Bone marrow smear — 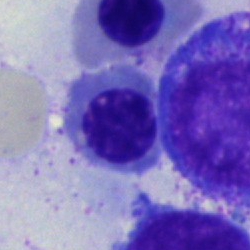
The cell type is nucleated red blood cell.